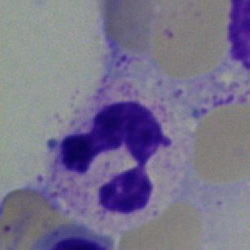 This is a polymorphonuclear neutrophil.